Bone marrow aspirate smear · 250 by 250 pixels
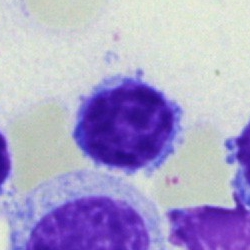

Q: Which cell type is shown here?
A: A lymphocyte.